250 by 250 pixels; bone marrow aspirate smear
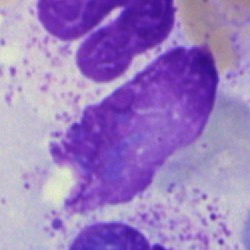 Specimen: bone marrow aspirate smear.
Cell: artifact.